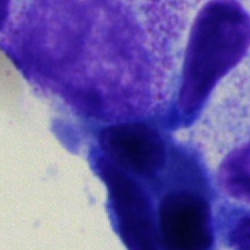
Bone marrow smear showing a nucleated red cell.